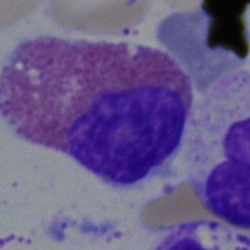
Impression → eosinophil.